Field centered on one cell. Bone marrow smear. 40× oil immersion:
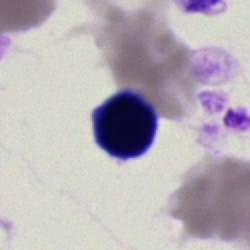

Q: What is shown here?
A: This is an artefact.